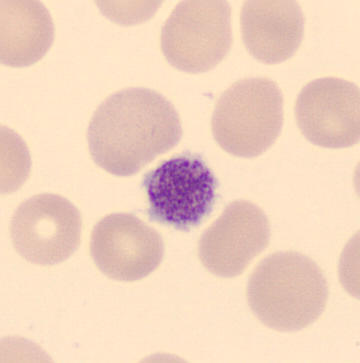

Thrombocyte. Peripheral blood film.